250×250 px · brightfield, 40× oil-immersion objective · bone marrow aspirate smear — 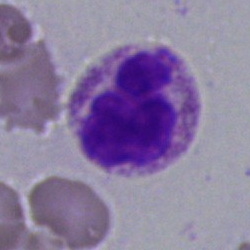
This is an eosinophil.